40× oil immersion; MGG-stained; bone marrow aspirate smear: 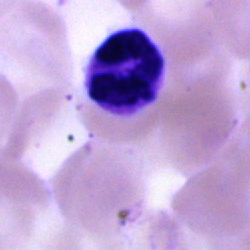 Classification: segmented neutrophil.